Bone marrow smear:
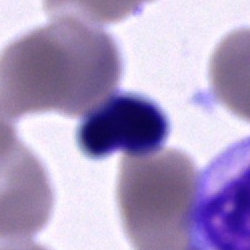 Q: Which cell type is shown here?
A: Unidentifiable cell.